250×250 px · bone marrow smear · brightfield microscopy, 40× oil immersion
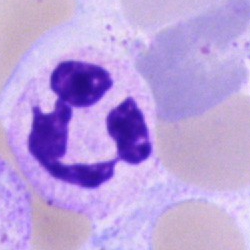The cell shown is a segmented neutrophil.